Bone marrow smear
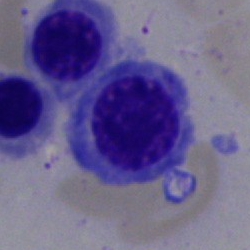 Showing a nucleated red cell.